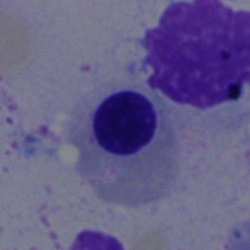
Morphology → normoblast.